Field centered on one cell. Bone marrow smear: 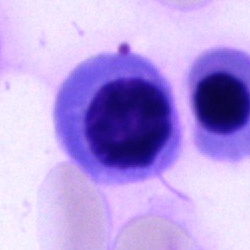

Cell = nucleated red blood cell.